40× oil immersion; bone marrow smear.
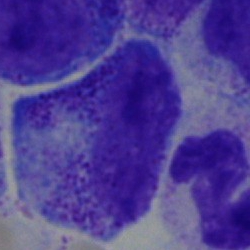
Q: What is shown here?
A: Promyelocyte.